Bone marrow smear. May-Grünwald-Giemsa/Pappenheim stain
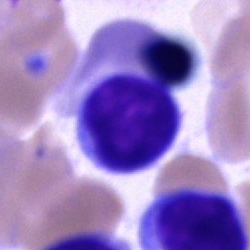

Cell type — lymphocyte.